May-Grünwald-Giemsa/Pappenheim stain; bone marrow smear; 250 by 250 pixels
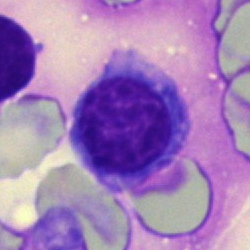Morphological class = nucleated red cell.